Bone marrow smear — 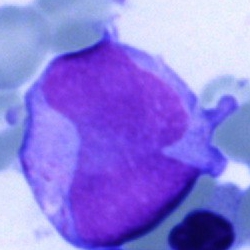

Blast.